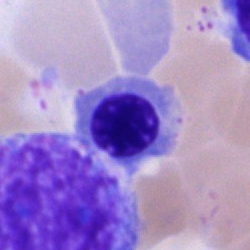 Q: Which cell type is shown here?
A: Nucleated red cell.